Cell of interest centered in the field. 250 by 250 pixels. Bone marrow smear
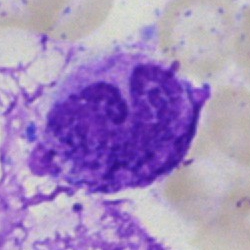Classification: artefact.